Bone marrow smear:
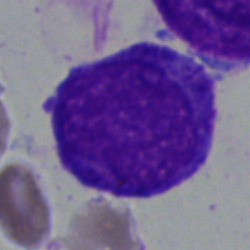

Cell — progranulocyte.